Bone marrow smear · May-Grünwald-Giemsa stain: 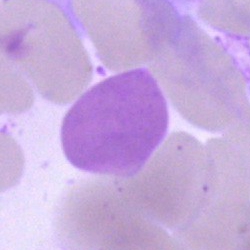
Impression — artefact.